40× oil immersion · cropped around one cell · bone marrow smear: 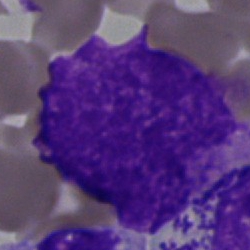
Classification: artifact.